Brightfield microscopy, 40× oil immersion; May-Grünwald-Giemsa stain; bone marrow aspirate smear — 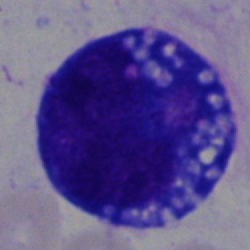
Cell type = blast cell.